Bone marrow aspirate smear:
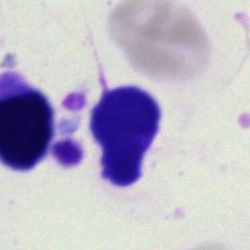
Artefact.